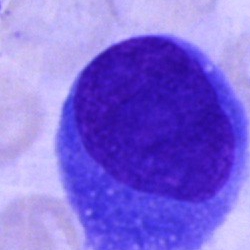 Q: What cell is this?
A: This is a blast cell.